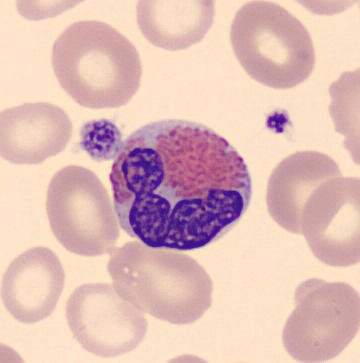 This is an eosinophilic granulocyte.